Bone marrow aspirate smear — 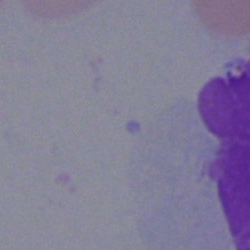
Classification: artefact.